Bone marrow aspirate smear; 40× oil immersion; MGG-stained — 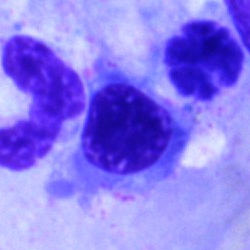Nucleated red cell.